Bone marrow aspirate smear — 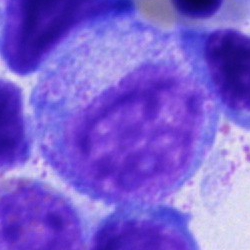The cell is promyelocyte.